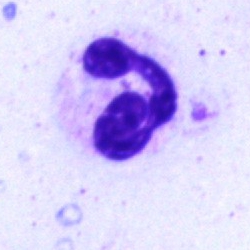 Specimen: bone marrow aspirate smear.
Cell type: polymorphonuclear neutrophil.